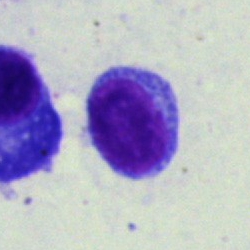

Q: What is the morphological classification of this cell?
A: This is a lymphocyte.